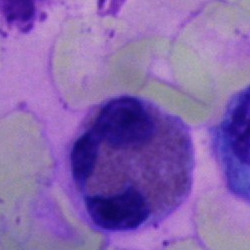 Cell at the center identified as an eosinophil.